Bone marrow smear.
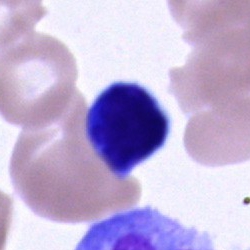 Specimen: bone marrow aspirate smear.
Classification: lymphocyte.
Lineage: lymphoid.